Bone marrow smear; field centered on one cell:
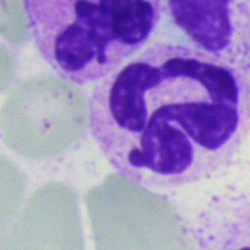

Cell — neutrophil (segmented).